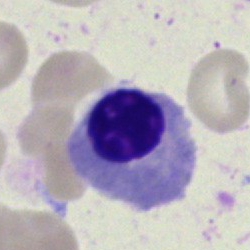 Q: What is the morphological classification of this cell?
A: It is a nucleated red cell.